Bone marrow aspirate smear:
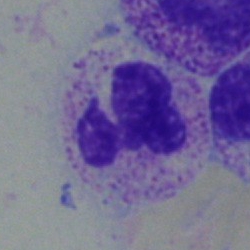 Showing a polymorphonuclear neutrophil.